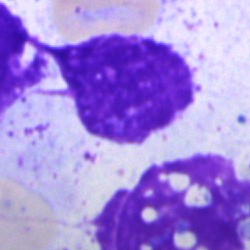 Specimen: bone marrow aspirate smear.
Cell: artifact.